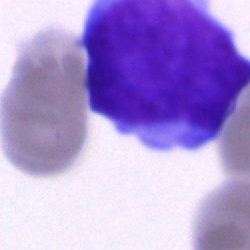 Q: Which cell type is shown here?
A: This is a blast cell.